Romanowsky-type stain · 400×400 · peripheral blood smear — 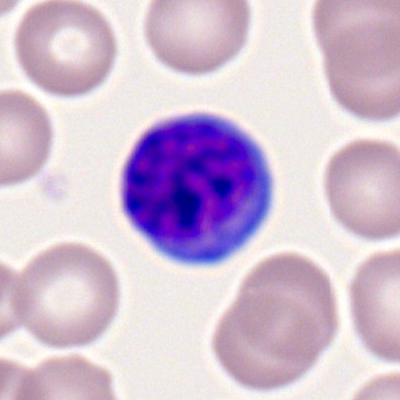 Cell at the center identified as a lymphocyte.